Bone marrow smear.
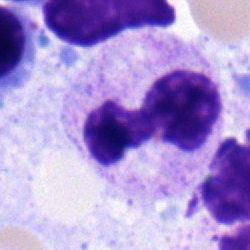

The morphological class is polymorphonuclear neutrophil.